Pappenheim-stained; bone marrow aspirate smear:
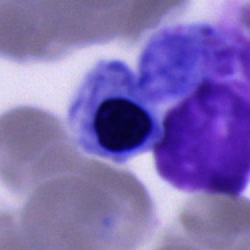 Q: What is shown here?
A: This is an artifact.